Cropped around one cell; bone marrow aspirate smear
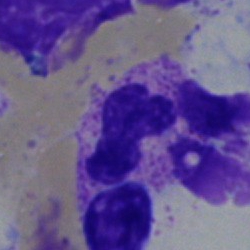The cell shown is a segmented neutrophil.